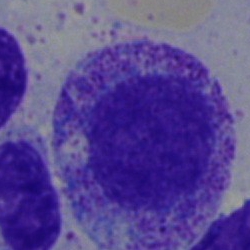 A myelocyte on a bone marrow smear.